Bone marrow aspirate smear: 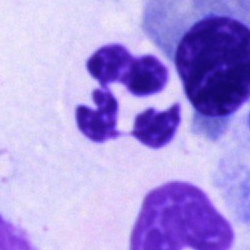

This is a polymorphonuclear neutrophil.